Bone marrow smear · cell of interest centered in the field.
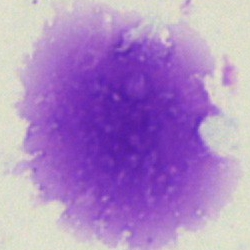
Specimen: bone marrow aspirate smear.
Cell type: artifact.